Bone marrow aspirate smear; May-Grünwald-Giemsa stain:
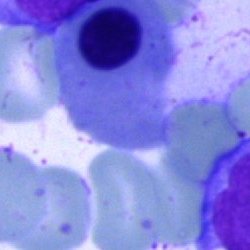 Cell at the center identified as an erythroblast.